MGG-stained. Bone marrow smear. Brightfield, 40× oil-immersion objective — 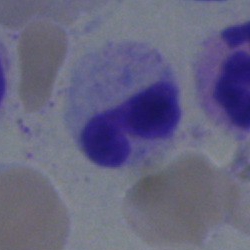

A segmented neutrophil.